250×250 · bone marrow aspirate smear.
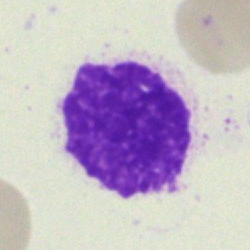
An artifact.